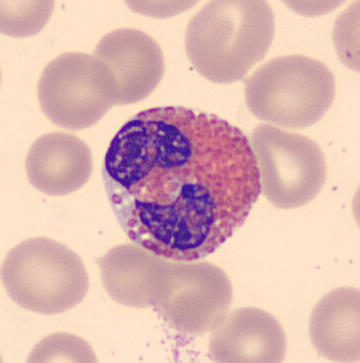 An eosinophilic granulocyte.

CellaVision DM96 digital cell image. 360×363. Peripheral blood smear.